Bone marrow aspirate smear. Pappenheim-stained.
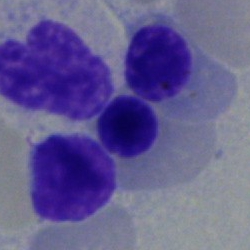
Specimen: bone marrow aspirate smear.
Morphological class: nucleated red cell.